Bone marrow smear
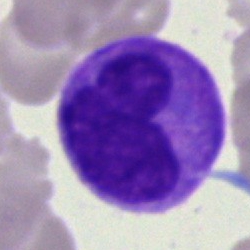A monocyte.